Bone marrow aspirate smear; 250×250.
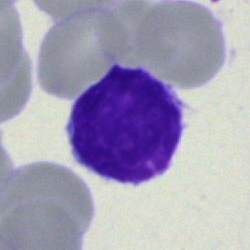 Q: What cell is this?
A: Lymphocyte.